MGG-stained · bone marrow smear · image size 250×250:
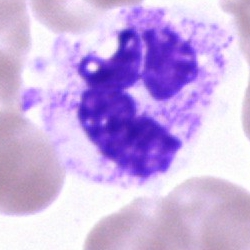
Classification: polymorphonuclear neutrophil.